Bone marrow smear.
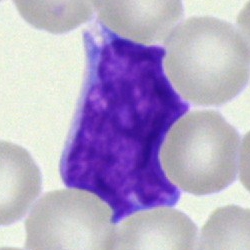Specimen: bone marrow aspirate smear.
Classification: blast.